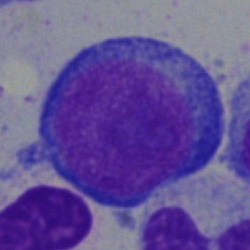

Morphology → pronormoblast.